Bone marrow aspirate smear — 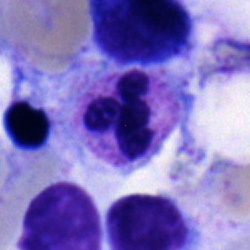The cell type is neutrophil (segmented).